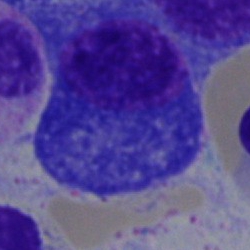 Q: What type of cell is this?
A: This is a plasma cell.